Bone marrow aspirate smear
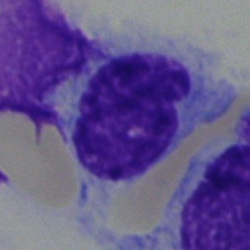
Specimen: bone marrow smear.
Morphological class: hairy cell.